Bone marrow smear · field centered on one cell:
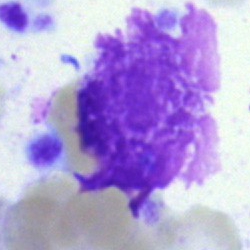Classification — artifact.